Bone marrow smear.
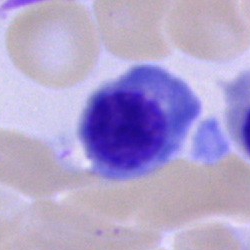 Nucleated red blood cell.